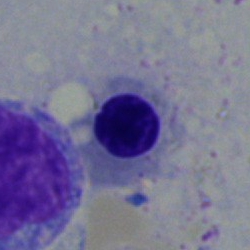
Impression — nucleated red cell.